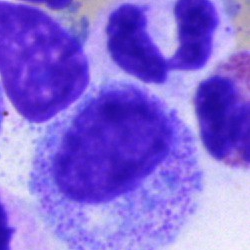
Classification = progranulocyte.